Bone marrow aspirate smear — 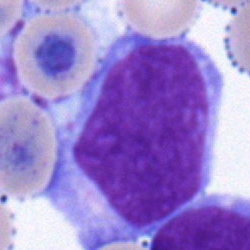 Morphology → blast cell.